Bone marrow smear; 250×250 px; 40× oil immersion — 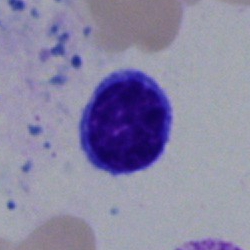A lymphocyte.